Bone marrow aspirate smear:
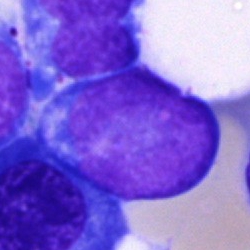

Impression — blast.